Bone marrow aspirate smear.
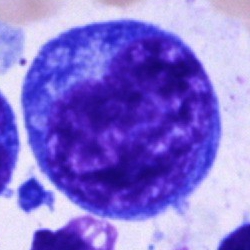
Cell type — blast cell.